Cropped around one cell; bone marrow aspirate smear:
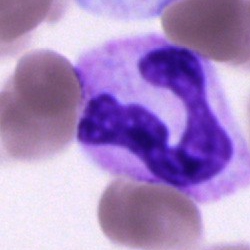Showing a band-form neutrophil.